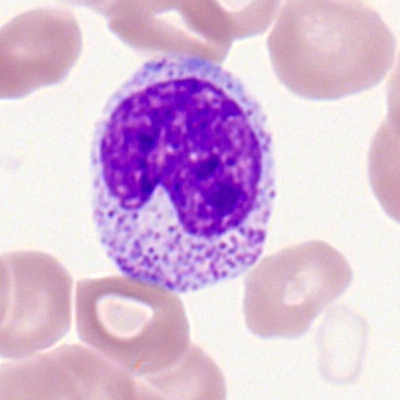Metamyelocyte.